Bone marrow smear; 250 by 250 pixels:
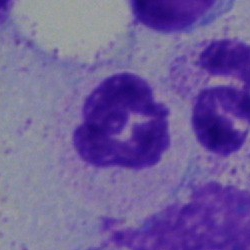Classification — neutrophil (segmented).